May-Grünwald-Giemsa stain; bone marrow smear; cropped around one cell.
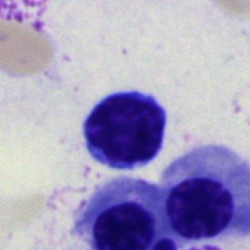
This is a lymphocyte.